Bone marrow aspirate smear; Pappenheim-stained — 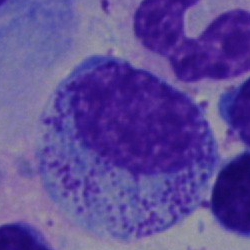
{"cell_type": "myelocyte"}